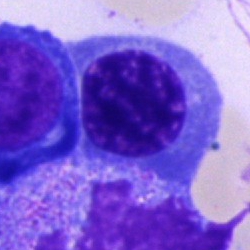 Specimen: bone marrow aspirate smear.
Cell: nucleated red cell.